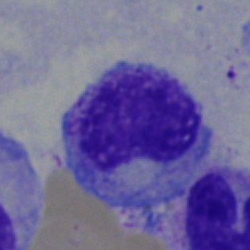 Specimen: bone marrow smear.
Cell: metamyelocyte.
Lineage: myeloid.